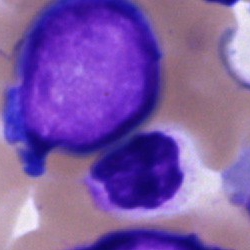

Showing a blast.